Bone marrow aspirate smear: 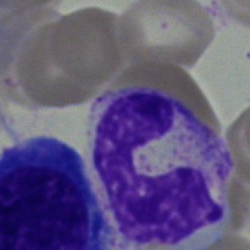Q: What is shown here?
A: A neutrophil (band).